Bone marrow aspirate smear: 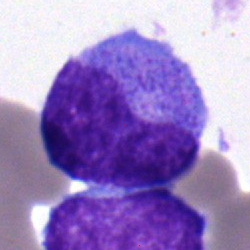

Morphological class: blast cell.